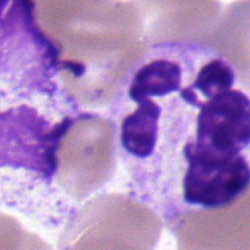
Impression — segmented neutrophil.